Peripheral blood smear
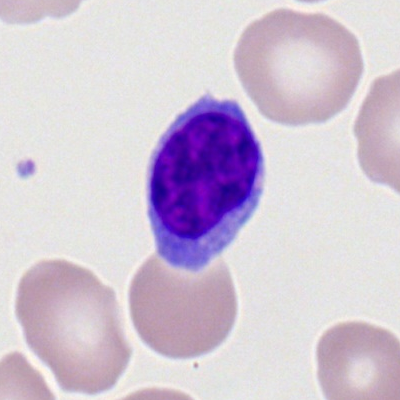

Q: What type of cell is this?
A: This is a typical lymphocyte.